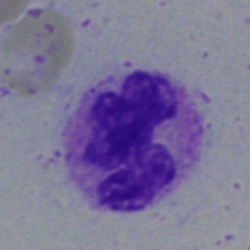 Q: Which cell type is shown here?
A: It is a segmented neutrophil.